Bone marrow smear.
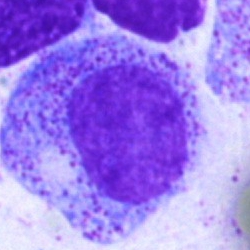

Morphology consistent with a myelocyte.